Bone marrow smear: 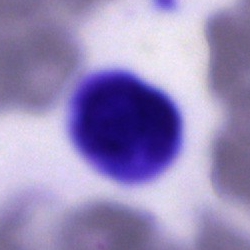
The classification is artefact.